Bone marrow aspirate smear:
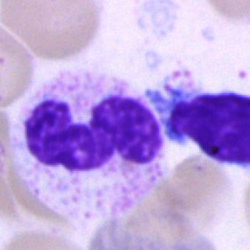

Cell at the center identified as a segmented neutrophil.